May-Grünwald-Giemsa stain · bone marrow smear — 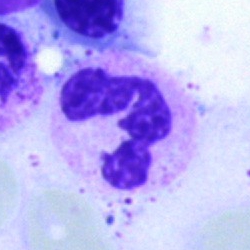 Morphological class = segmented neutrophil.